Cell of interest centered in the field. Bone marrow smear: 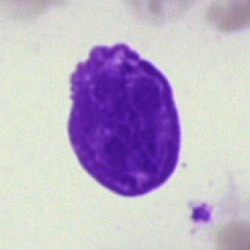
An artefact.